Bone marrow aspirate smear — 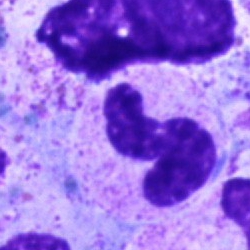
Polymorphonuclear neutrophil.